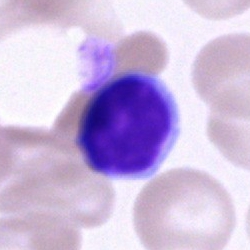

Impression → lymphocyte.